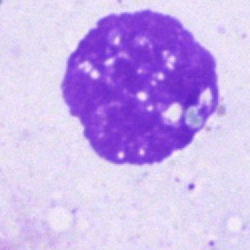Cell at the center identified as an artifact.